Bone marrow smear. MGG-stained.
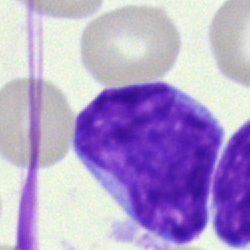Impression → blast.